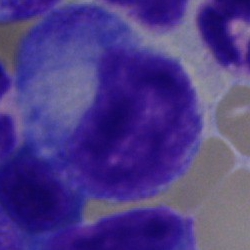 Cell type: myelocyte.